Bone marrow smear: 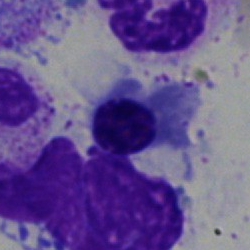

Morphology → erythroblast.